Bone marrow aspirate smear — 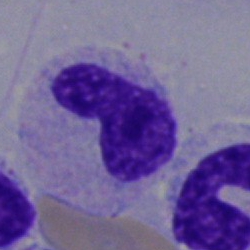{"cell_type": "band-form neutrophil"}